Bone marrow smear: 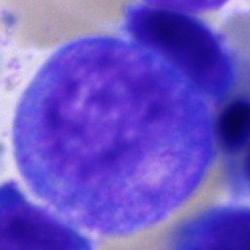

Specimen: bone marrow aspirate smear.
Classification: progranulocyte.